Bone marrow aspirate smear
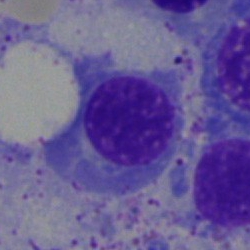

Morphology → nucleated red blood cell.